Bone marrow smear
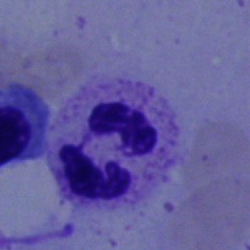

The cell shown is a segmented neutrophil.